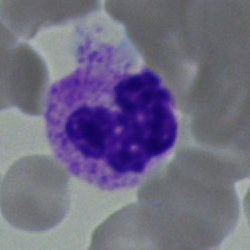

Q: What is shown here?
A: It is a neutrophil (segmented).